Bone marrow aspirate smear: 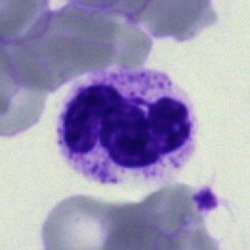 Specimen: bone marrow aspirate smear.
Cell type: polymorphonuclear neutrophil.
Lineage: myeloid.